Single-cell crop. Peripheral blood smear. Image size 400×400 — 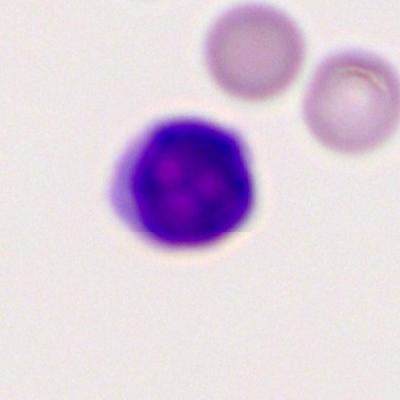 Impression — lymphocyte.